Brightfield, 100× oil-immersion objective; cropped around one cell; peripheral blood film
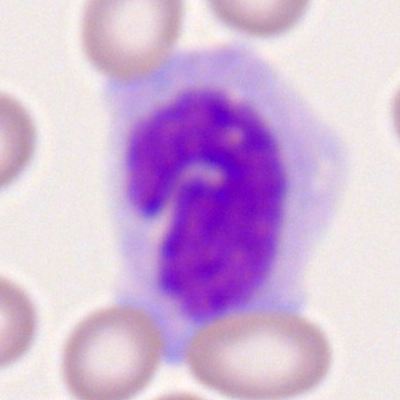

The cell shown is a monocyte.